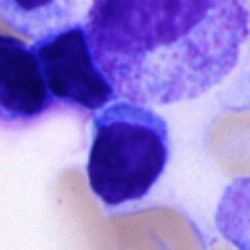 Specimen: bone marrow smear.
Morphological class: lymphocyte.
Lineage: lymphoid.